Peripheral blood film: 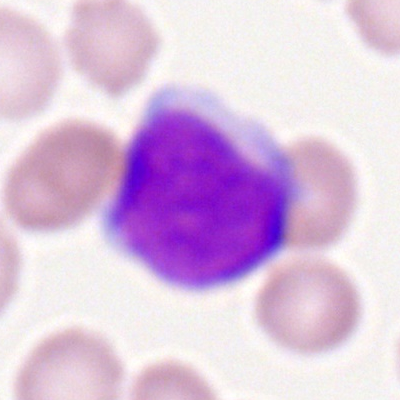

This is a myeloblast.